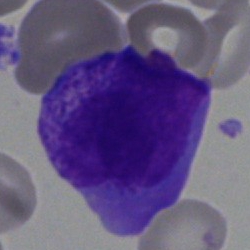 Morphology → blast cell.